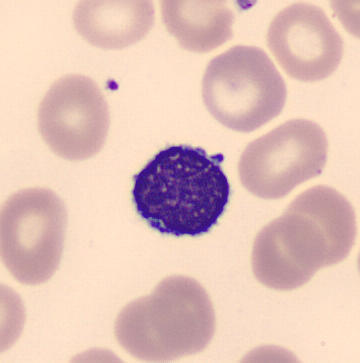 Q: What type of cell is this?
A: It is a lymphocyte.

Preparation: Peripheral blood film.